Bone marrow aspirate smear · 250×250 · brightfield, 40× oil-immersion objective — 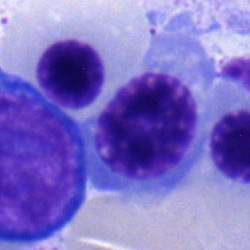 Q: Identify the cell.
A: This is a nucleated red blood cell.